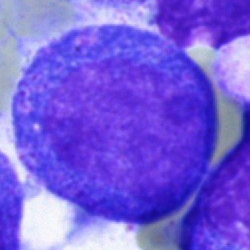Single-cell crop from a bone marrow smear: progranulocyte.